Peripheral blood smear: 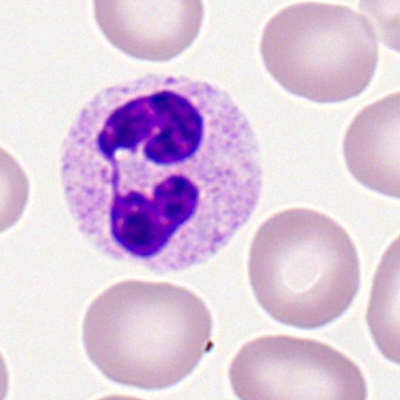
Cell at the center identified as a polymorphonuclear neutrophil.